Bone marrow aspirate smear; 250×250 px — 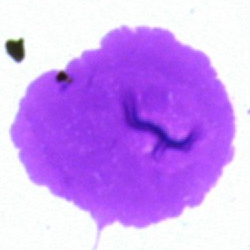
The cell is artifact.